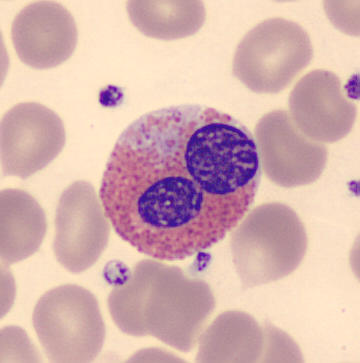

An eosinophil.